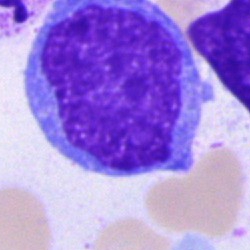
Bone marrow smear showing a blast.